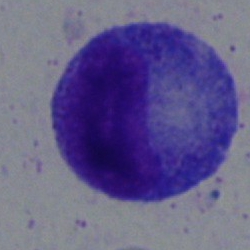

Promyelocyte.